Brightfield microscopy, 40× oil immersion · MGG-stained · bone marrow smear.
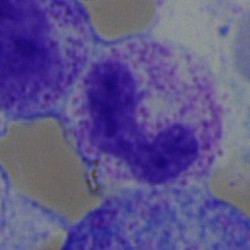Specimen: bone marrow smear.
Cell: neutrophil (band).
Lineage: myeloid.